Bone marrow smear.
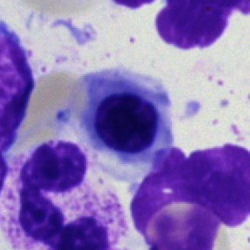
Specimen: bone marrow aspirate smear.
Cell type: erythroblast.